Bone marrow smear; 250 by 250 pixels: 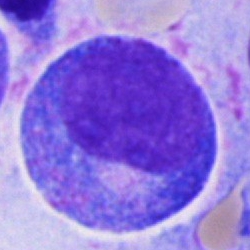

The cell shown is a progranulocyte.